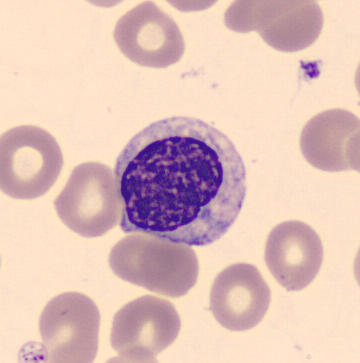 From a peripheral blood smear: a myelocyte.